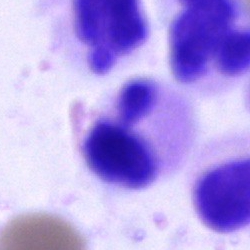A polymorphonuclear neutrophil on a bone marrow smear.